Bone marrow aspirate smear. Cell of interest centered in the field:
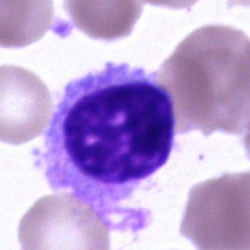 This is an unidentifiable cell.